Peripheral blood film — 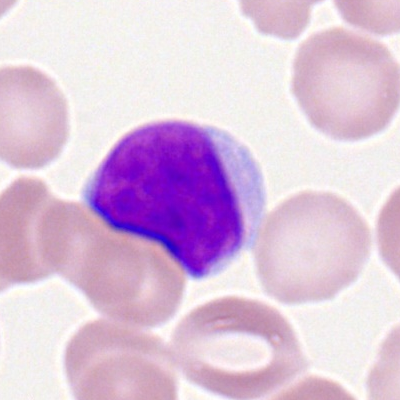

The cell shown is a lymphocyte.